Bone marrow aspirate smear; Pappenheim-stained; 40× objective, oil immersion — 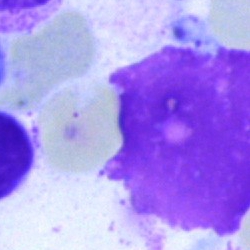
Morphology — artefact.